Bone marrow aspirate smear; 250×250 px — 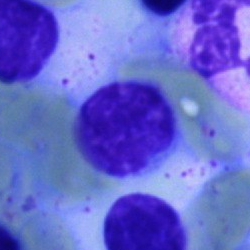

Impression — lymphocyte.